Bone marrow aspirate smear
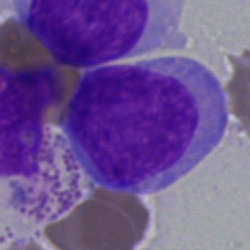
Cell type: blast.